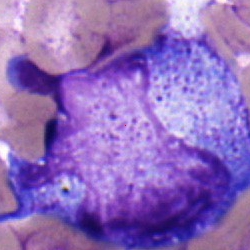Classification: promyelocyte.